Bone marrow aspirate smear: 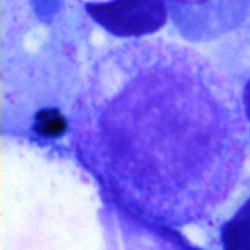
A myelocyte.